Image size 250×250 · bone marrow aspirate smear: 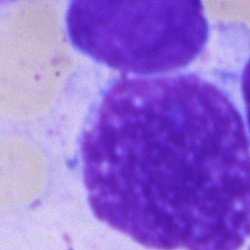
Artifact.